Bone marrow aspirate smear:
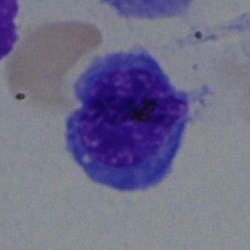 The classification is normoblast.